Bone marrow smear. Single-cell crop
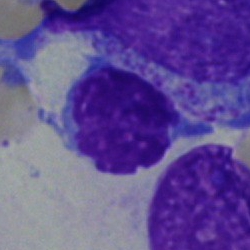

Impression — lymphocyte.